Bone marrow smear
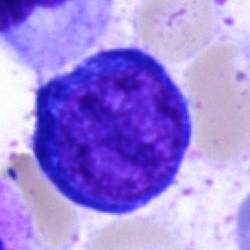 Q: What is the morphological classification of this cell?
A: A proerythroblast.